Bone marrow smear
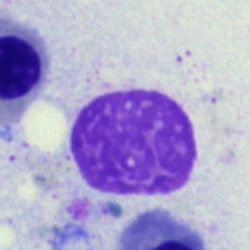 Q: What is shown here?
A: This is an artefact.